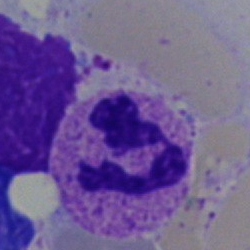
Morphology — polymorphonuclear neutrophil.